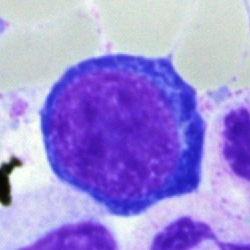Cell: proerythroblast.